Bone marrow aspirate smear: 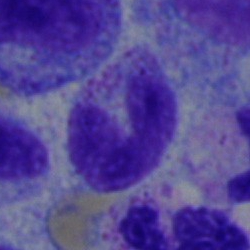

Q: Which cell type is shown here?
A: A band neutrophil.